Image size 250×250 · bone marrow smear · field centered on one cell: 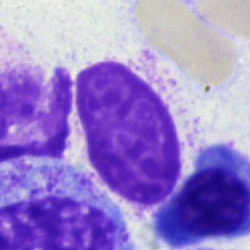

The cell is artifact.